Cell of interest centered in the field; bone marrow aspirate smear
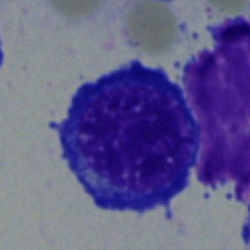
Cell at the center identified as an erythroblast.